Bone marrow smear · 250×250 · cropped around one cell:
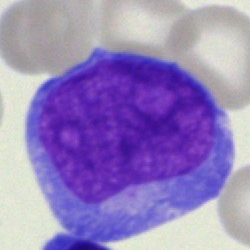

The cell shown is a lymphocyte (immature).